Bone marrow smear: 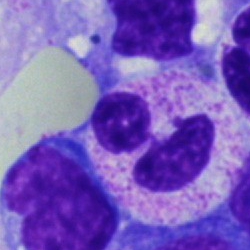
Specimen: bone marrow smear.
Classification: segmented neutrophil.